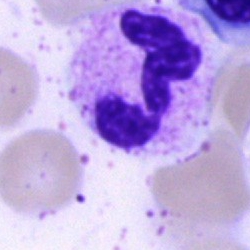The cell is polymorphonuclear neutrophil.